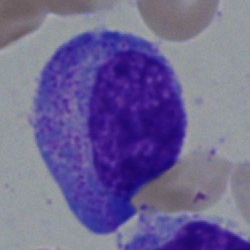

Q: What type of cell is this?
A: A myelocyte.